Bone marrow aspirate smear. 250×250 px
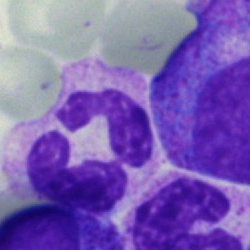
Classification: polymorphonuclear neutrophil.